250×250 px. Bone marrow aspirate smear:
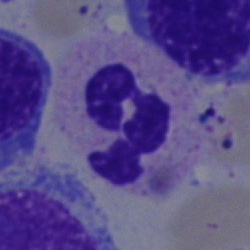

Q: What is shown here?
A: It is a polymorphonuclear neutrophil.